Bone marrow smear; brightfield, 40× oil-immersion objective; single-cell crop: 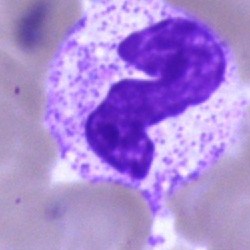 Classification: polymorphonuclear neutrophil.